Bone marrow smear; MGG-stained; 40× objective, oil immersion: 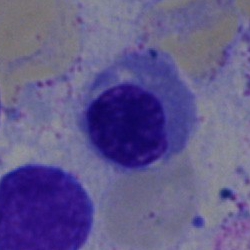
{"cell_type": "erythroblast", "lineage": "erythroid"}